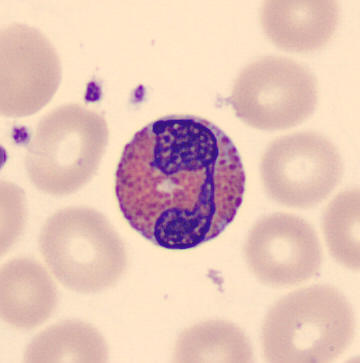 Showing an eosinophil. Preparation: Peripheral blood film.